Bone marrow aspirate smear; cell of interest centered in the field: 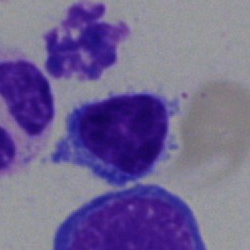Morphological class — lymphocyte.